Bone marrow smear: 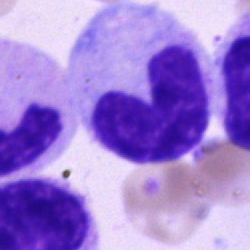

Morphological class: band-form neutrophil.